Bone marrow smear; May-Grünwald-Giemsa/Pappenheim stain — 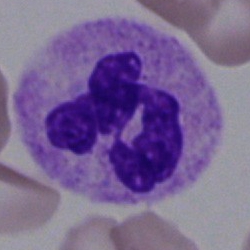Segmented neutrophil.